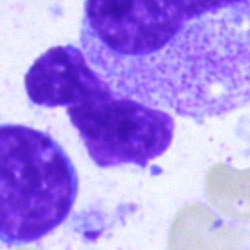

Classification — artefact.